Bone marrow aspirate smear; brightfield, 40× oil-immersion objective; single-cell crop: 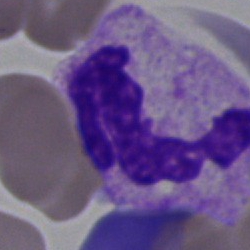
Polymorphonuclear neutrophil.